May-Grünwald-Giemsa stain; cropped around one cell; bone marrow aspirate smear:
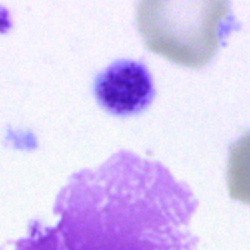 The classification is artifact.